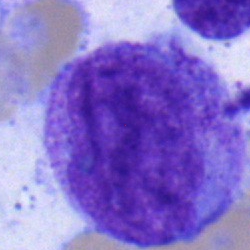 Impression → blast.